Cell of interest centered in the field. Bone marrow smear:
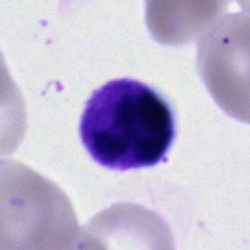

{"cell_type": "polymorphonuclear neutrophil"}